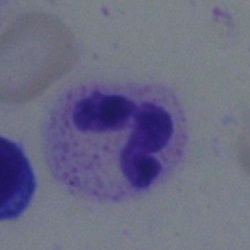

Cell type = polymorphonuclear neutrophil.